Bone marrow aspirate smear: 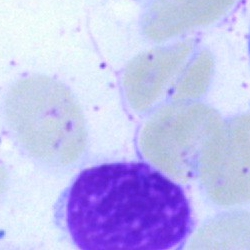 Q: What is shown here?
A: An artefact.